Bone marrow aspirate smear; single-cell crop:
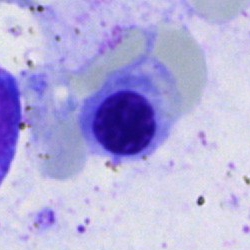 Morphological class = nucleated red cell.